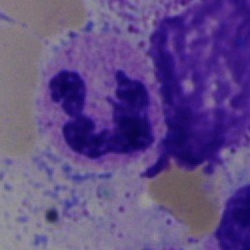Q: What is shown here?
A: This is a neutrophil (segmented).